Cell of interest centered in the field · bone marrow aspirate smear:
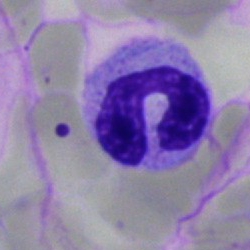

Cell type = band neutrophil.